Brightfield, 40× oil-immersion objective. Bone marrow smear
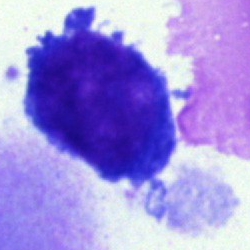 A pronormoblast.